Brightfield, 40× oil-immersion objective; bone marrow smear.
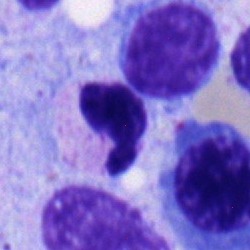
Specimen: bone marrow aspirate smear.
Classification: neutrophil (segmented).
Lineage: myeloid.